Bone marrow aspirate smear · May-Grünwald-Giemsa stain:
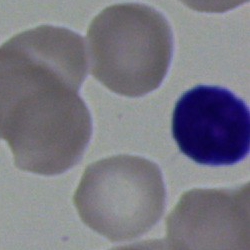

{"cell_type": "lymphocyte", "lineage": "lymphoid"}